Bone marrow aspirate smear
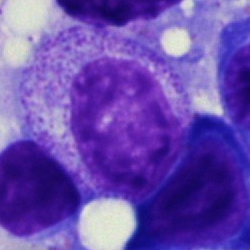
Q: What cell is this?
A: It is a myelocyte.